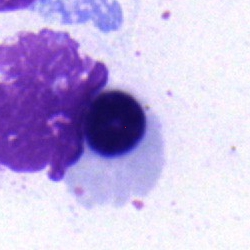
Morphological class = normoblast.